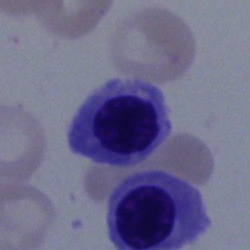
Morphological class: nucleated red blood cell.